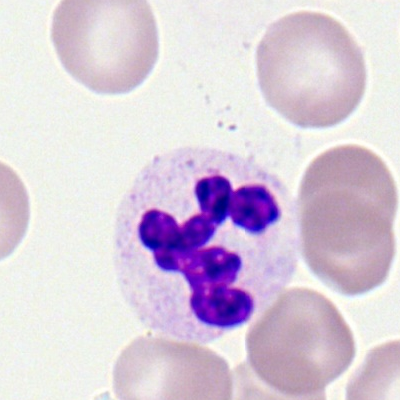 Peripheral blood smear showing a segmented neutrophil.